Bone marrow aspirate smear · MGG-stained — 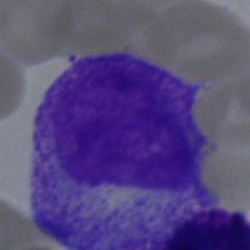The cell shown is a myelocyte.